250 by 250 pixels · bone marrow aspirate smear.
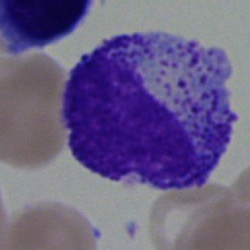 Showing a metamyelocyte.